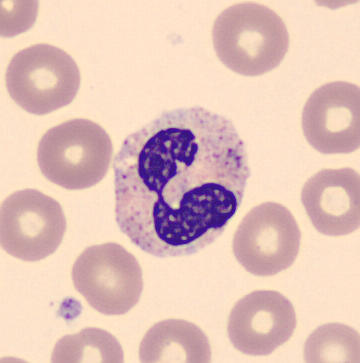Preparation: MGG stain · peripheral blood film.
Showing a polymorphonuclear neutrophil.